Bone marrow aspirate smear — 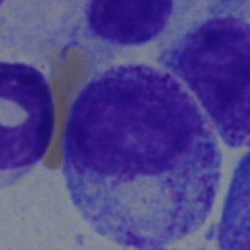 Classification: myelocyte.